Peripheral blood film.
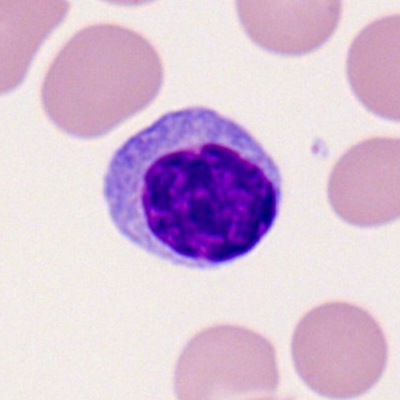 Q: Which cell type is shown here?
A: It is a typical lymphocyte.